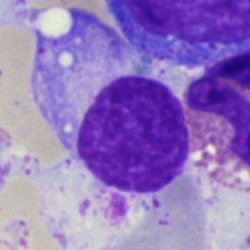
The morphological class is plasmacyte.